Bone marrow aspirate smear. 250×250 px.
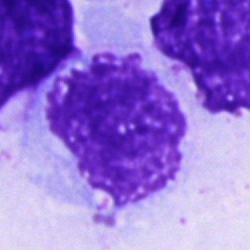 The classification is unidentifiable cell.